Cropped around one cell. Bone marrow smear
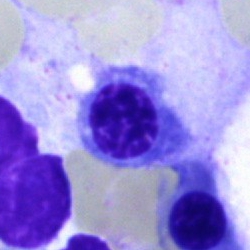

Cell at the center identified as a normoblast.